Bone marrow aspirate smear — 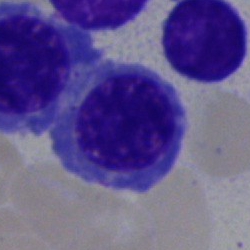Morphological class: normoblast.